Bone marrow smear.
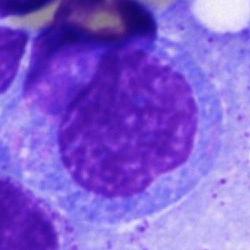 Promyelocyte.